Peripheral blood smear.
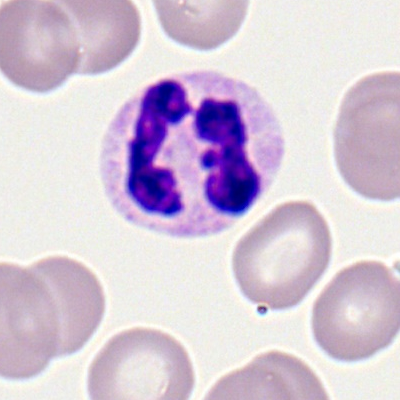
Morphology consistent with a neutrophil (segmented).